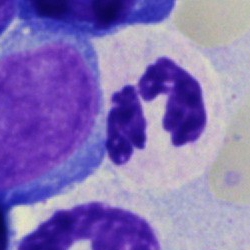 A segmented neutrophil on a bone marrow smear.